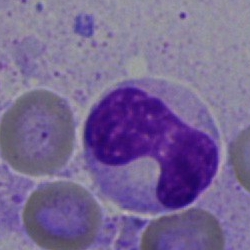The classification is band-form neutrophil.